Bone marrow smear:
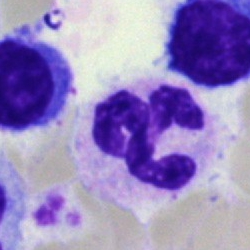Q: Which cell type is shown here?
A: A segmented neutrophil.